Bone marrow aspirate smear.
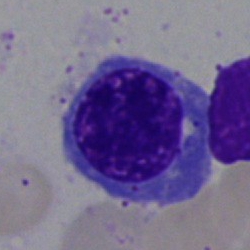
Showing a nucleated red cell.